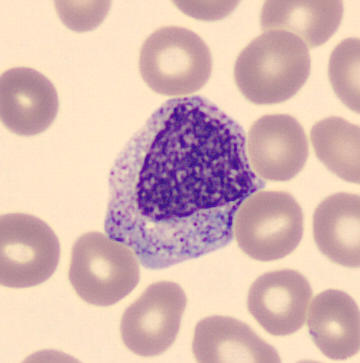360 by 363 pixels; peripheral blood smear.

The cell type is myelocyte.